Bone marrow aspirate smear — 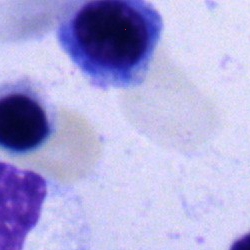Q: What is shown here?
A: It is a nucleated red cell.